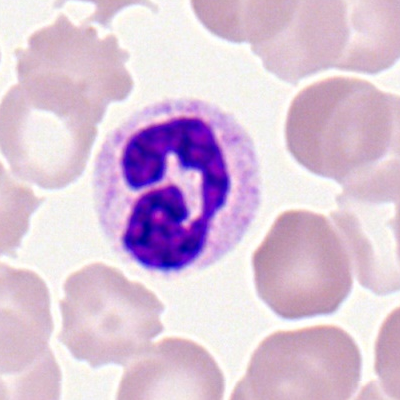
The classification is polymorphonuclear neutrophil.